Peripheral blood smear
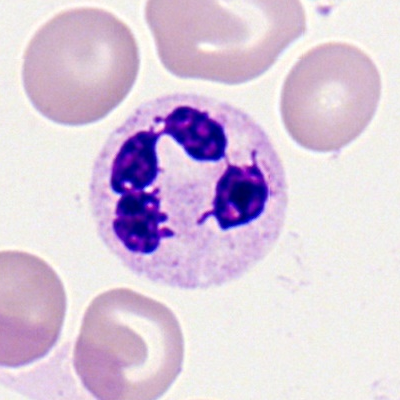 Q: What cell is this?
A: A polymorphonuclear neutrophil.